Bone marrow smear; MGG-stained
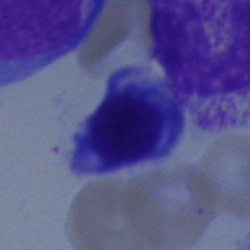
Q: What cell is this?
A: It is a normoblast.